250×250 px. Bone marrow smear:
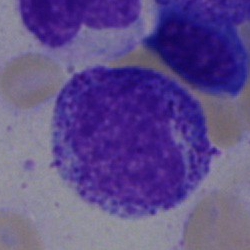Myelocyte.